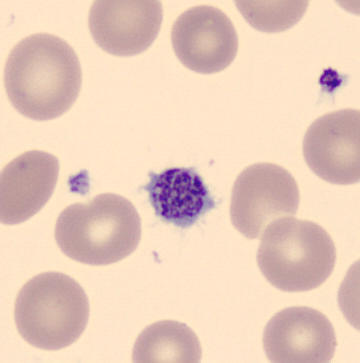A thrombocyte on a peripheral blood smear.